Bone marrow smear
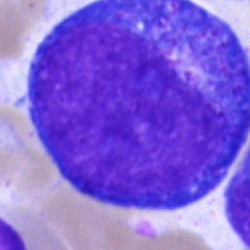
Q: What type of cell is this?
A: This is a promyelocyte.